Bone marrow aspirate smear; MGG-stained: 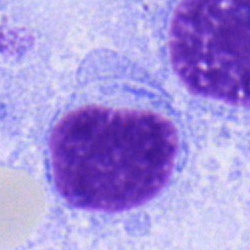
Morphology consistent with a lymphocyte.